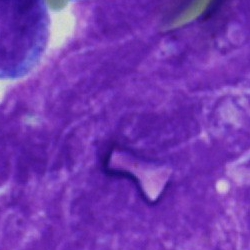Bone marrow smear showing an artifact.